Bone marrow smear · MGG-stained:
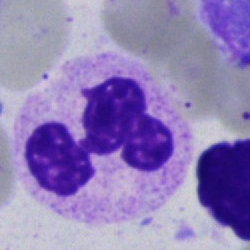
The morphological class is neutrophil (segmented).